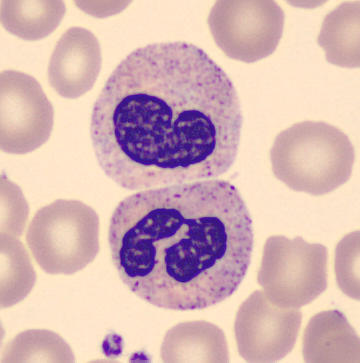
Image: CellaVision DM96 digital cell image. Peripheral blood film.
A polymorphonuclear neutrophil.